May-Grünwald-Giemsa/Pappenheim stain · bone marrow aspirate smear: 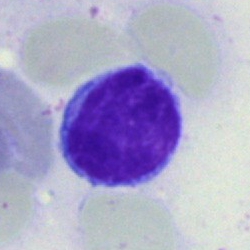 Lymphocyte.